Bone marrow aspirate smear
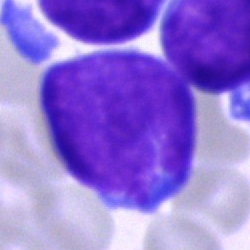

Q: What is the morphological classification of this cell?
A: A blast cell.